MGG-stained. Bone marrow smear:
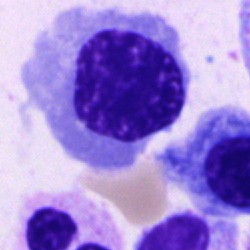
A normoblast.